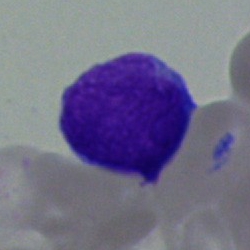

Classification = blast.